Bone marrow smear — 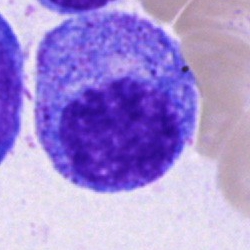

Classification — progranulocyte.